Bone marrow smear — 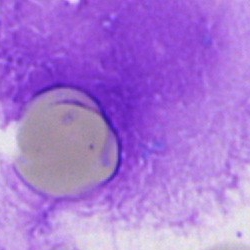
An artefact.